Peripheral blood smear · 100× oil immersion, 14.14 px/µm · single-cell crop
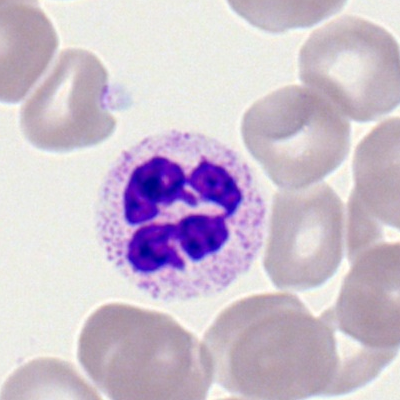
Neutrophil (segmented).